Bone marrow aspirate smear; 40× objective, oil immersion; 250 by 250 pixels — 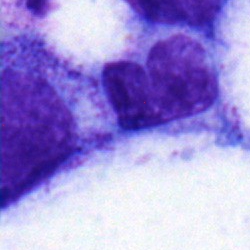
Q: Identify the cell.
A: A progranulocyte.